Peripheral blood film:
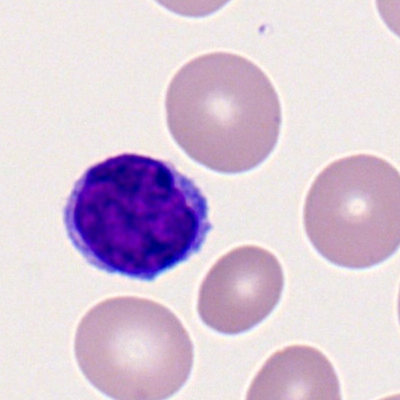
Impression → lymphocyte.